May-Grünwald-Giemsa/Pappenheim stain; bone marrow smear:
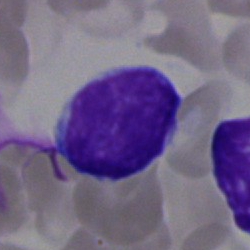Cell type — lymphocyte.